Peripheral blood film; brightfield, 100× oil-immersion objective — 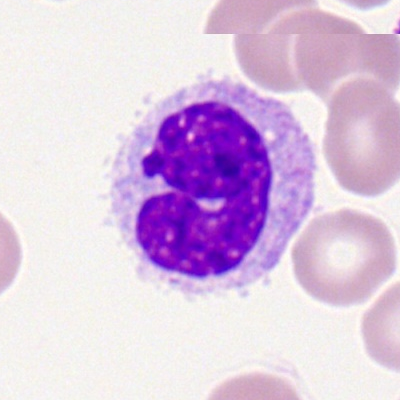
The cell is monocyte.